Bone marrow smear.
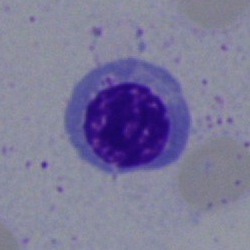

This is a nucleated red blood cell.